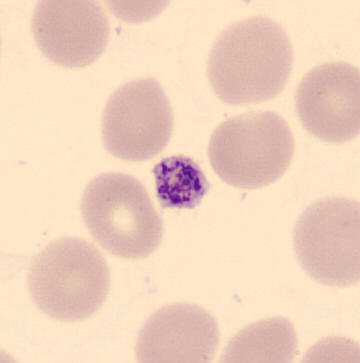
Q: What is this?
A: Platelet. 360×363. Peripheral blood smear. CellaVision DM96.